Bone marrow smear · brightfield microscopy, 40× oil immersion: 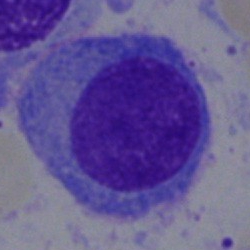Morphological class: plasma cell.